Bone marrow aspirate smear; MGG-stained.
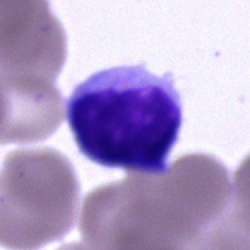Showing a lymphocyte.